Bone marrow smear:
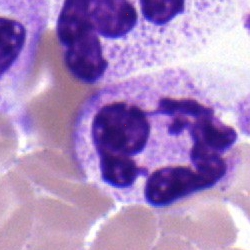

Cell at the center identified as a segmented neutrophil.